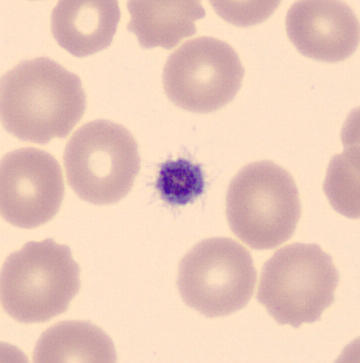
The morphological class is platelet (thrombocyte).